Bone marrow smear.
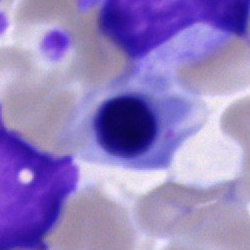

{"cell_type": "nucleated red cell", "lineage": "erythroid"}